400×400 px. Peripheral blood film: 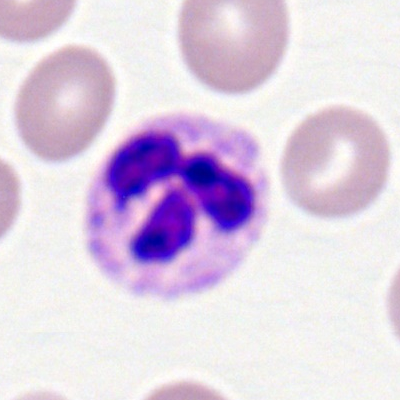This is a neutrophil (segmented).